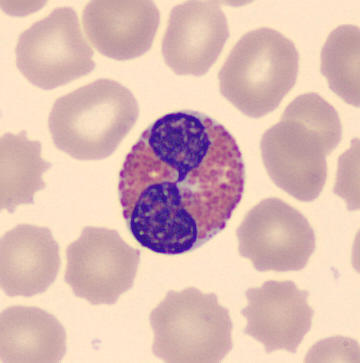 360 by 363 pixels · May Grünwald-Giemsa stain · peripheral blood smear.
Cell at the center identified as an eosinophilic granulocyte.